Brightfield microscopy, 40× oil immersion. Bone marrow smear
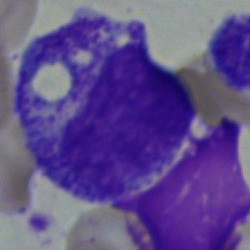

Q: What is the morphological classification of this cell?
A: Myelocyte.